Bone marrow aspirate smear. Single-cell crop: 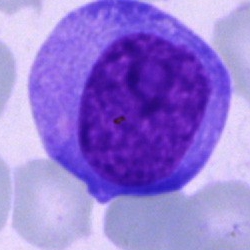

This is a blast cell.